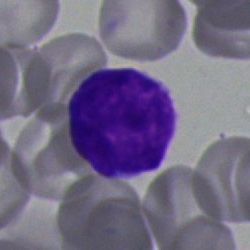Cell type: lymphocyte.